Bone marrow aspirate smear.
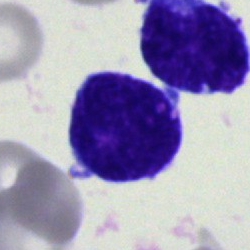

Morphology — blast.